Bone marrow aspirate smear:
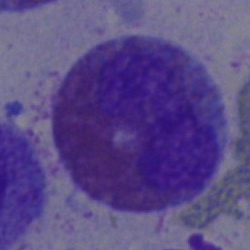

This is an eosinophilic granulocyte.